Bone marrow aspirate smear: 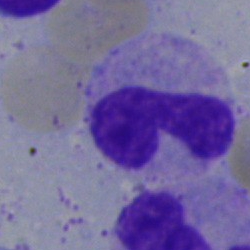

Cell — stab cell.